Bone marrow smear: 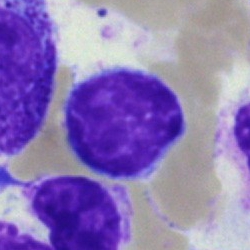 Morphological class: lymphocyte.